Pappenheim-stained · bone marrow smear.
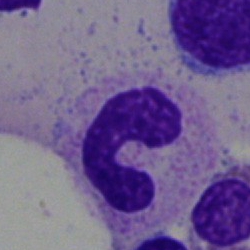

Impression — band-form neutrophil.